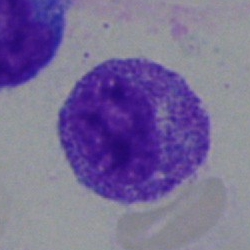
Classification: myelocyte.